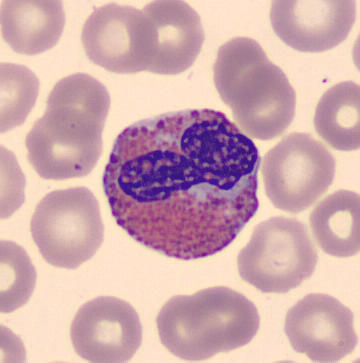
Q: What is this?
A: It is an eosinophil. Image: Peripheral blood film; May Grünwald-Giemsa stain.